Bone marrow smear:
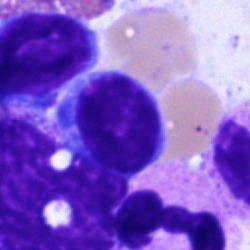
Q: What type of cell is this?
A: Lymphocyte.